Bone marrow aspirate smear — 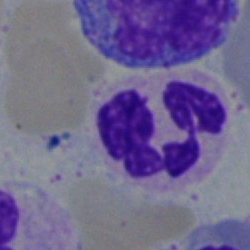Morphological class: polymorphonuclear neutrophil.